Bone marrow aspirate smear; brightfield, 40× oil-immersion objective
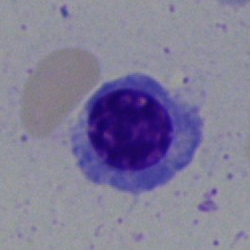

{"cell_type": "normoblast"}